Bone marrow smear — 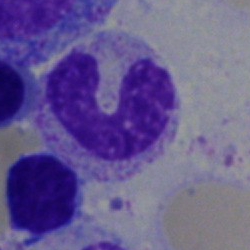
Specimen: bone marrow aspirate smear.
Classification: stab cell.